Brightfield, 40× oil-immersion objective · bone marrow aspirate smear.
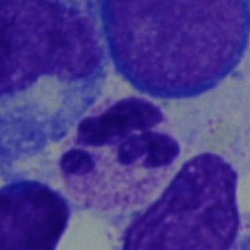The cell shown is a polymorphonuclear neutrophil.